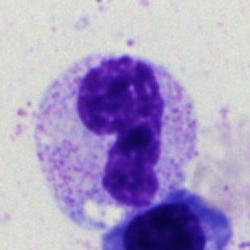

Bone marrow smear showing a band neutrophil.